Bone marrow aspirate smear — 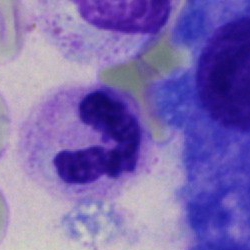
Q: What cell is this?
A: This is a segmented neutrophil.